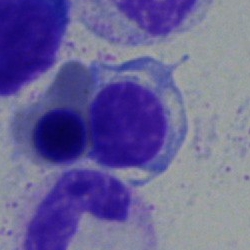 Specimen: bone marrow smear.
Morphological class: normoblast.